Bone marrow aspirate smear.
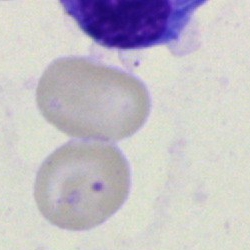

Impression → artifact.